Bone marrow aspirate smear — 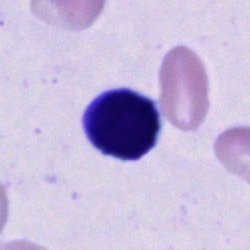 Specimen: bone marrow aspirate smear.
Morphological class: unidentifiable cell.